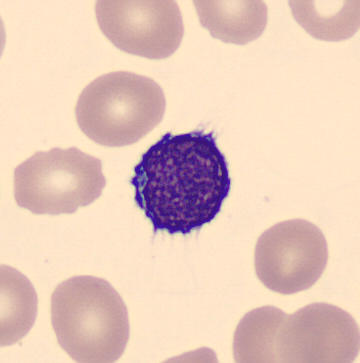

{"cell_type": "lymphocyte"}